Bone marrow smear: 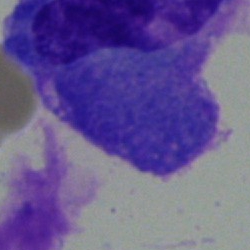
Specimen: bone marrow aspirate smear.
Cell type: plasma cell.
Lineage: lymphoid.